Single-cell crop; bone marrow smear; 40× objective, oil immersion.
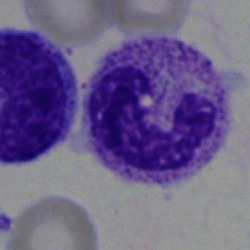 The cell shown is a neutrophil (segmented).